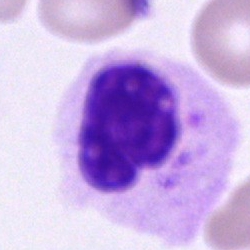 The classification is segmented neutrophil.